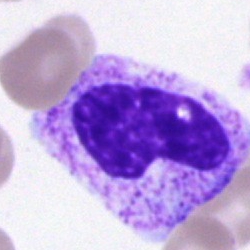

Q: What is the morphological classification of this cell?
A: This is a band-form neutrophil.